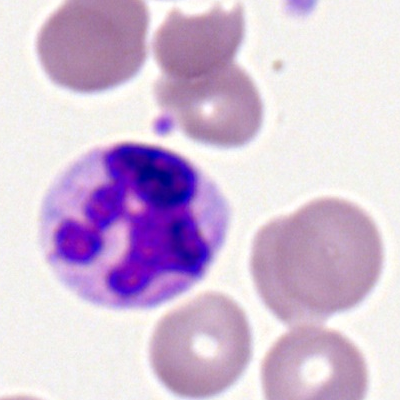
Showing a polymorphonuclear neutrophil.